Peripheral blood smear; image size 400×400; Romanowsky-stained — 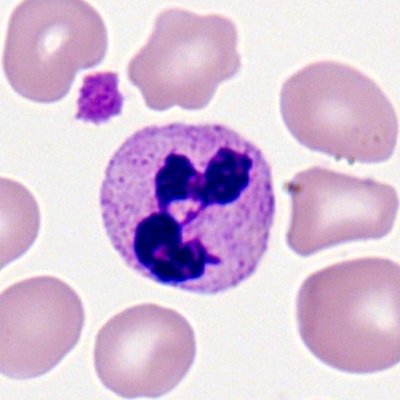

Q: What type of cell is this?
A: A neutrophil (segmented).